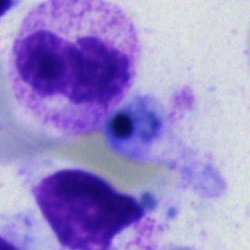 Q: What is shown here?
A: Band neutrophil.